Bone marrow aspirate smear.
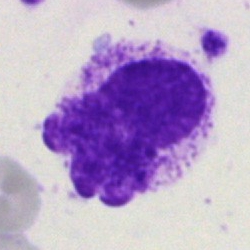Q: What is shown here?
A: This is an artifact.